Bone marrow aspirate smear. 250 by 250 pixels. Brightfield, 40× oil-immersion objective: 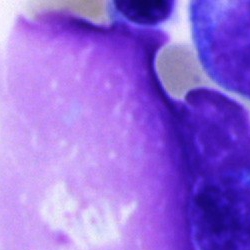

The cell shown is an artifact.